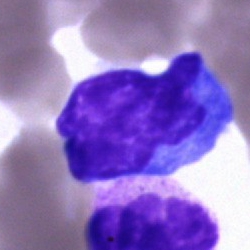

Morphology consistent with a lymphocyte.